Bone marrow smear — 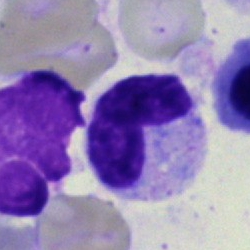
The cell is band neutrophil.